Cropped around one cell. Bone marrow smear — 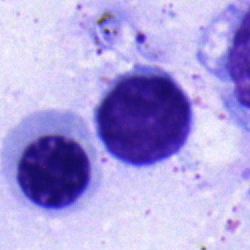
Cell at the center identified as a lymphocyte.